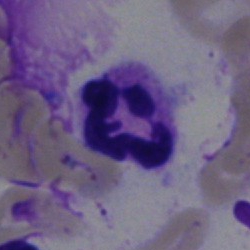 {"cell_type": "polymorphonuclear neutrophil"}